Bone marrow aspirate smear — 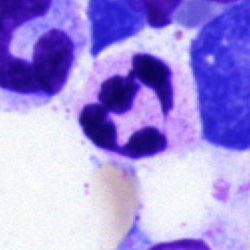
Polymorphonuclear neutrophil.